Single-cell crop. Bone marrow smear. May-Grünwald-Giemsa/Pappenheim stain.
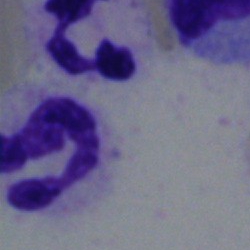Morphology consistent with a neutrophil (segmented).